Bone marrow smear; 250 by 250 pixels
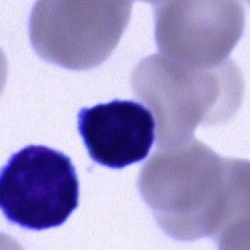

Specimen: bone marrow aspirate smear.
Morphological class: lymphocyte.
Lineage: lymphoid.